Bone marrow aspirate smear:
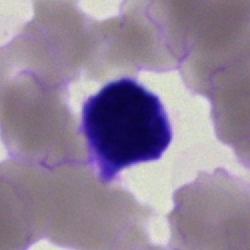Impression → artefact.